Bone marrow smear; 250 by 250 pixels:
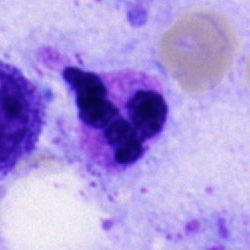 Impression — segmented neutrophil.